Bone marrow aspirate smear — 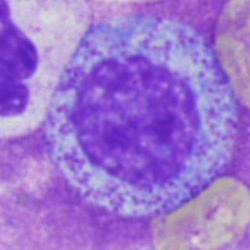 The cell shown is a progranulocyte.